Bone marrow smear:
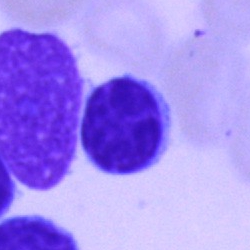 Morphology consistent with a lymphocyte.